250×250; brightfield, 40× oil-immersion objective; bone marrow smear: 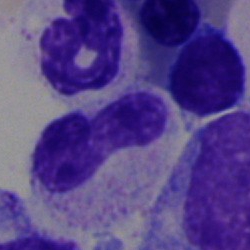A band neutrophil.